Bone marrow smear. May-Grünwald-Giemsa/Pappenheim stain. 40× oil immersion.
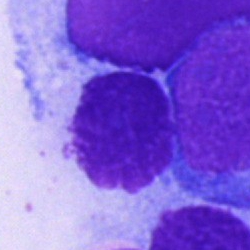Specimen: bone marrow aspirate smear.
Cell: artefact.